Bone marrow smear: 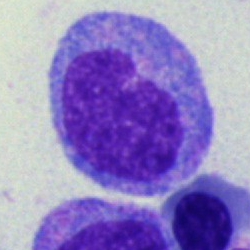 Classification = promyelocyte.